Bone marrow smear — 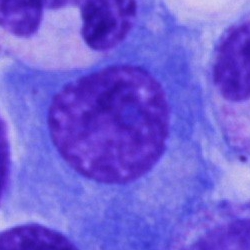Plasma cell.